Bone marrow smear
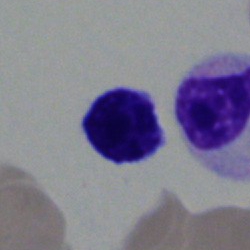
Morphology → lymphocyte.